Bone marrow aspirate smear — 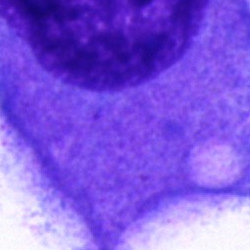 Cell at the center identified as an artifact.